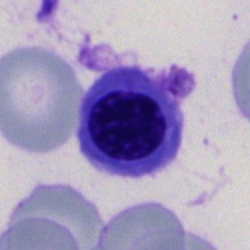A nucleated red blood cell.